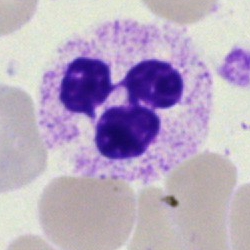
Q: What is the morphological classification of this cell?
A: It is a polymorphonuclear neutrophil.